May-Grünwald-Giemsa stain · bone marrow smear — 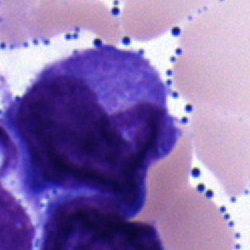A blast cell.